Bone marrow smear:
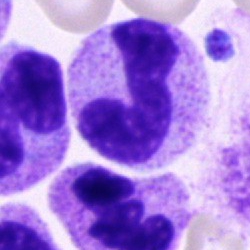 Q: Which cell type is shown here?
A: It is a band neutrophil.